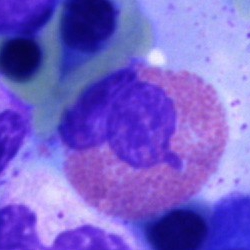Morphology → eosinophilic granulocyte.